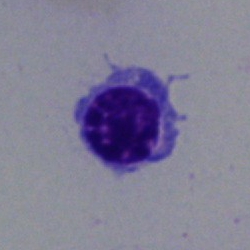

A nucleated red blood cell.